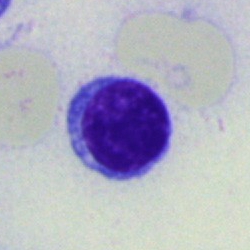 Showing a lymphocyte.